Bone marrow aspirate smear:
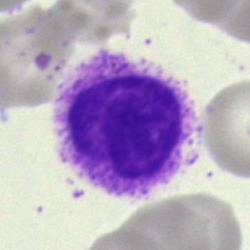
Classification — artefact.